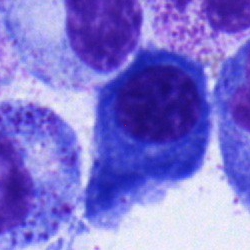
Cell type — plasmacyte.